Bone marrow smear.
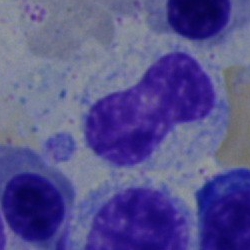 Q: What is shown here?
A: Neutrophil (band).